Bone marrow aspirate smear:
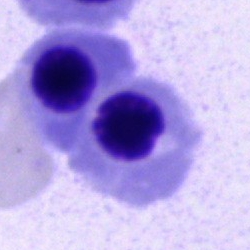Morphological class: nucleated red blood cell.